Bone marrow smear. Brightfield, 40× oil-immersion objective
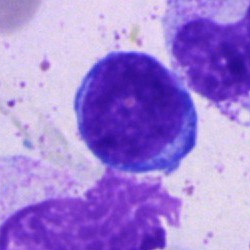

Morphological class — lymphocyte.